250 by 250 pixels; bone marrow aspirate smear
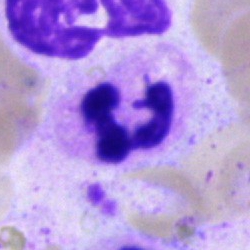
Q: What type of cell is this?
A: This is a polymorphonuclear neutrophil.